40× objective, oil immersion. May-Grünwald-Giemsa/Pappenheim stain. Bone marrow smear
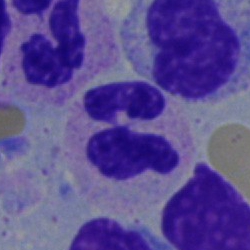Morphology consistent with a segmented neutrophil.